Bone marrow smear. May-Grünwald-Giemsa stain: 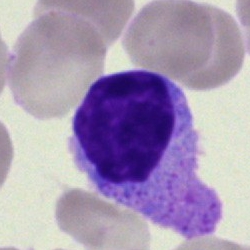Cell — lymphocyte.